Bone marrow smear · 40× oil immersion.
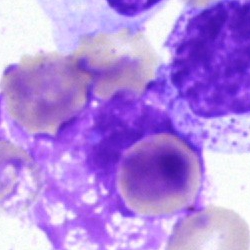

Cell type: artefact.